May-Grünwald-Giemsa/Pappenheim stain; cropped around one cell; bone marrow aspirate smear — 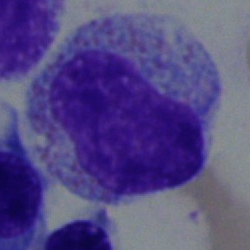 Myelocyte.